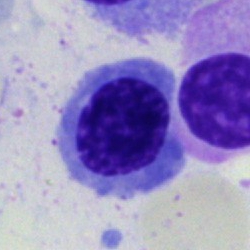

Morphological class — erythroblast.